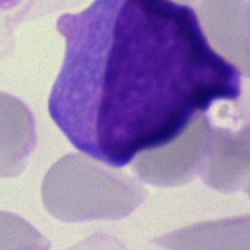

A blast.